Bone marrow smear
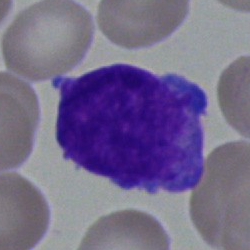
Classification — blast.